250 by 250 pixels · bone marrow aspirate smear — 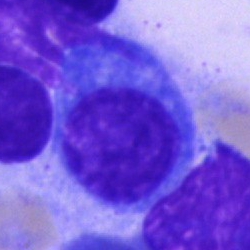 The cell type is plasmacyte.